Bone marrow smear. Single-cell crop. Brightfield microscopy, 40× oil immersion: 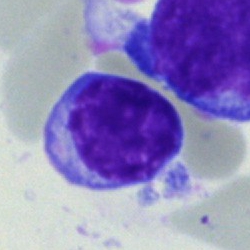
This is a lymphocyte.